Bone marrow smear; 250×250
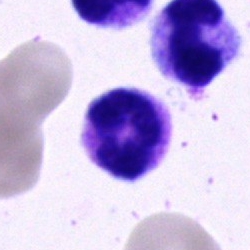

Morphology — polymorphonuclear neutrophil.